Bone marrow smear. 40× oil immersion. 250×250.
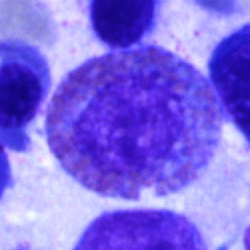

Morphology — promyelocyte.